Bone marrow aspirate smear; 40× objective, oil immersion.
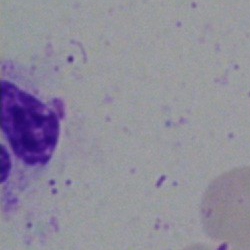
Morphology → artefact.